Cell of interest centered in the field · bone marrow aspirate smear:
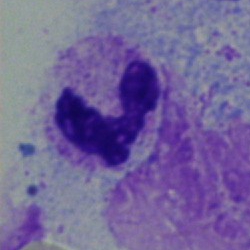

Cell at the center identified as a neutrophil (segmented).